Bone marrow smear
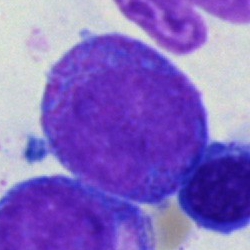Promyelocyte.